Bone marrow smear:
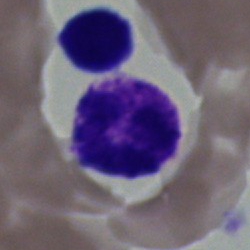Cell type = basophilic granulocyte.